Peripheral blood film:
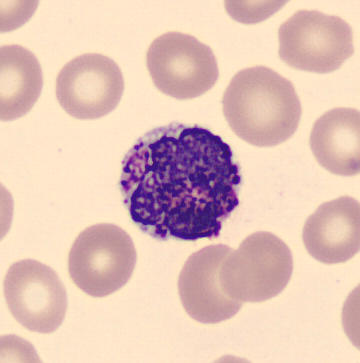Cell at the center identified as a basophil.